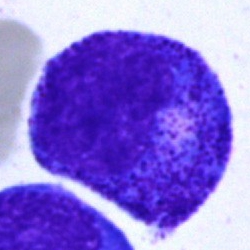

Specimen: bone marrow smear.
Morphological class: promyelocyte.